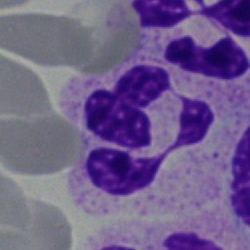Showing a neutrophil (segmented).